Peripheral blood film; single-cell crop
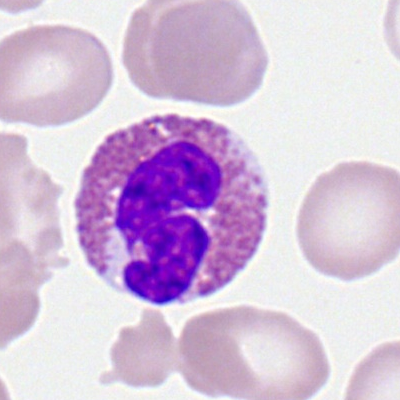Morphology → eosinophilic granulocyte.